Image size 250×250 · bone marrow aspirate smear:
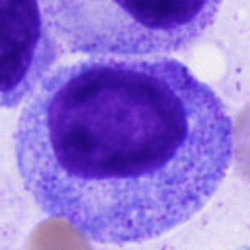 This is a progranulocyte.